250 by 250 pixels; bone marrow smear: 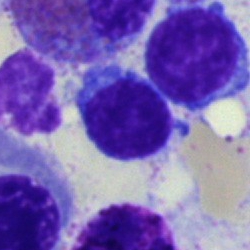

Q: What is the morphological classification of this cell?
A: Lymphocyte.